Bone marrow smear. Cropped around one cell: 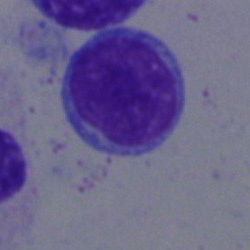Morphology → lymphocyte.